Image size 250×250 · bone marrow smear.
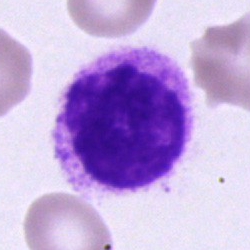 {"cell_type": "artifact"}